Bone marrow smear.
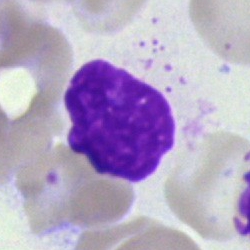

Q: What is shown here?
A: Artefact.